40× oil immersion; bone marrow aspirate smear: 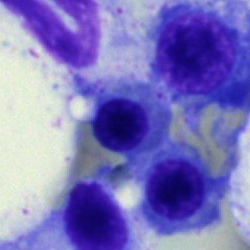

Nucleated red blood cell.